Bone marrow smear — 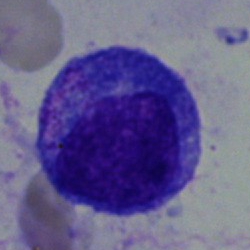The cell shown is a promyelocyte.